May-Grünwald-Giemsa stain · bone marrow smear.
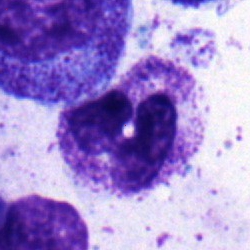
Polymorphonuclear neutrophil.